Bone marrow smear. Brightfield, 40× oil-immersion objective — 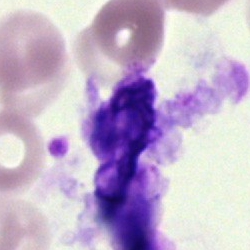Q: What is shown here?
A: Artifact.